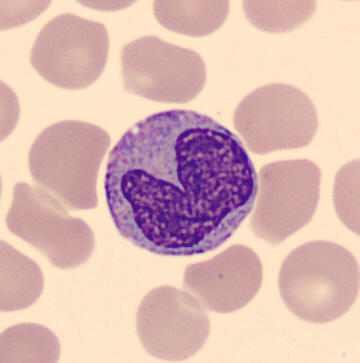 Specimen: peripheral blood smear.
Morphological class: monocyte.